Brightfield, 40× oil-immersion objective. Bone marrow aspirate smear
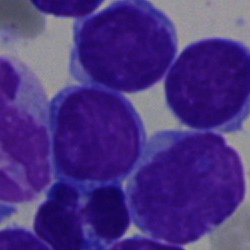
Classification: lymphocyte.